Peripheral blood film
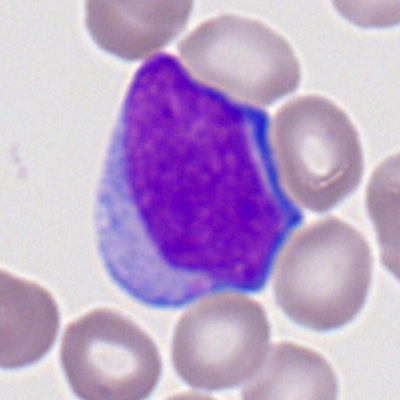

Cell type = myeloid blast.